40× objective, oil immersion; bone marrow aspirate smear; May-Grünwald-Giemsa stain
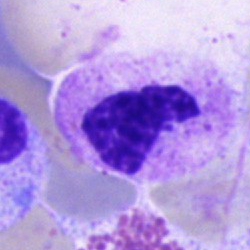A neutrophil (segmented).